Bone marrow aspirate smear — 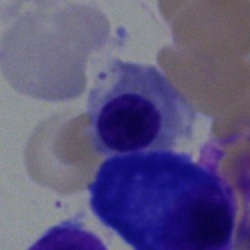 Cell at the center identified as a normoblast.